Field centered on one cell · bone marrow smear · Pappenheim-stained
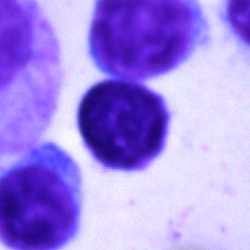
The classification is lymphocyte.